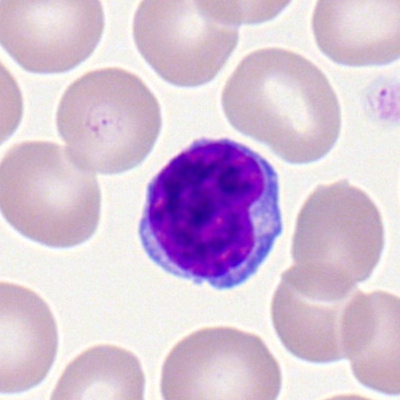
Specimen: peripheral blood film.
Cell: typical lymphocyte.
Lineage: lymphoid.